Bone marrow aspirate smear — 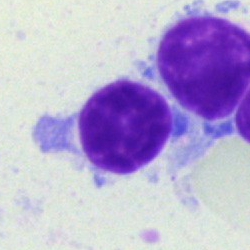Showing a lymphocyte.